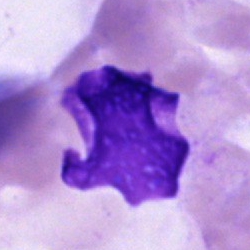Q: What is shown here?
A: An artifact.